Bone marrow smear:
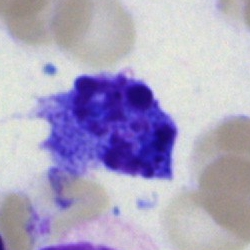

Impression — artifact.